Bone marrow aspirate smear
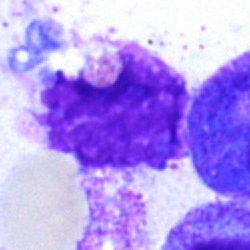

The morphological class is artifact.